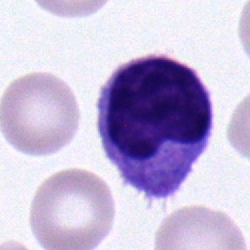

Showing a lymphocyte.